Bone marrow aspirate smear · cell of interest centered in the field · brightfield, 40× oil-immersion objective:
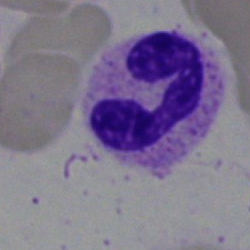 Q: Which cell type is shown here?
A: A polymorphonuclear neutrophil.